Bone marrow smear:
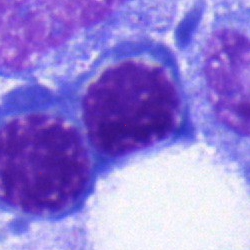
Classification — nucleated red blood cell.